Bone marrow aspirate smear — 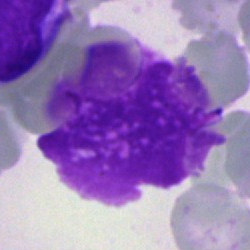Cell type = artefact.